Bone marrow aspirate smear — 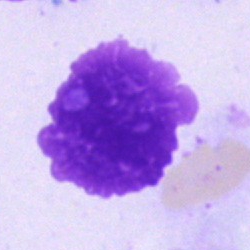

The classification is artifact.